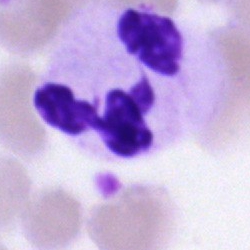 {"cell_type": "neutrophil (segmented)"}